Bone marrow aspirate smear.
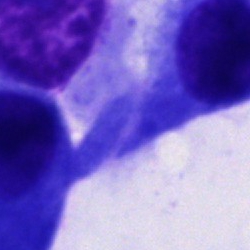
Showing an other cell type.